Bone marrow smear: 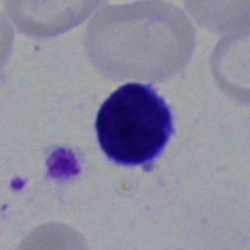Classification: lymphocyte.